Bone marrow aspirate smear · single-cell crop.
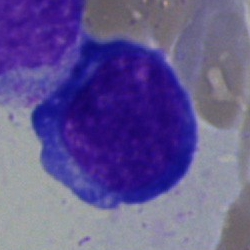 Impression → proerythroblast.